Bone marrow aspirate smear
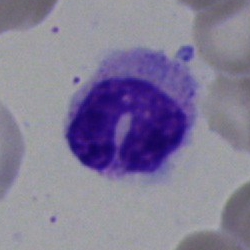
Stab cell.